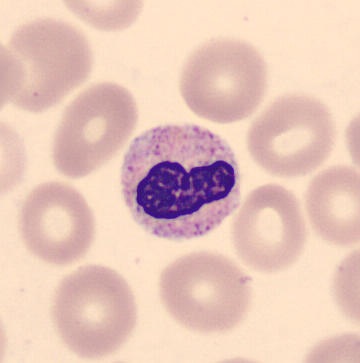
Cell type — band-form neutrophil.

Image: Peripheral blood film. Image size 360×363.